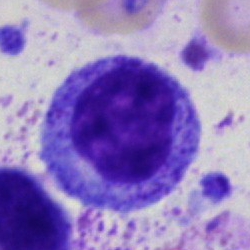
Cell at the center identified as a myelocyte.